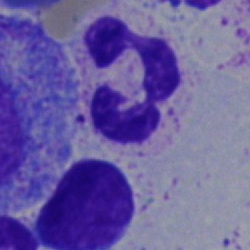
Q: Which cell type is shown here?
A: Polymorphonuclear neutrophil.